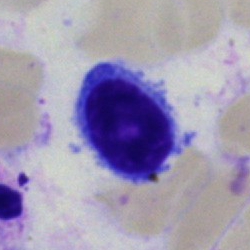
Q: What cell is this?
A: Lymphocyte.